Bone marrow smear — 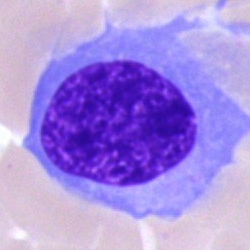

The cell shown is a normoblast.